Bone marrow aspirate smear; Pappenheim-stained
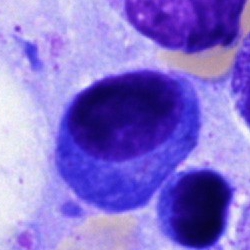

Impression — plasmacyte.